Bone marrow smear: 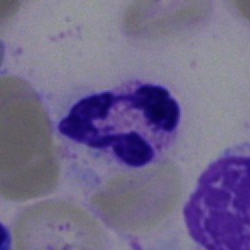 Specimen: bone marrow smear.
Cell type: neutrophil (segmented).